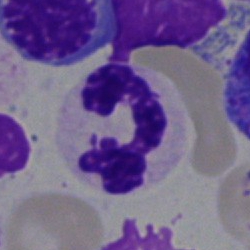
Specimen: bone marrow aspirate smear.
Cell type: neutrophil (segmented).
Lineage: myeloid.